Bone marrow aspirate smear.
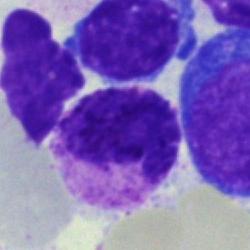
The morphological class is basophilic granulocyte.